Bone marrow aspirate smear — 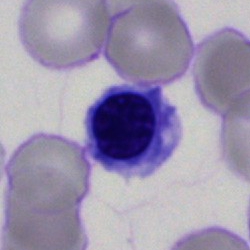Morphology consistent with a nucleated red cell.